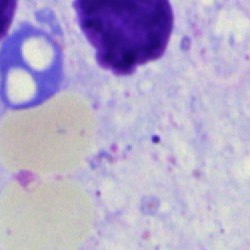

Showing an artefact.